Bone marrow aspirate smear; May-Grünwald-Giemsa stain:
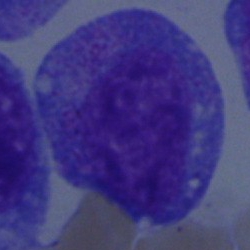
Classification: progranulocyte.